Bone marrow aspirate smear · cell of interest centered in the field.
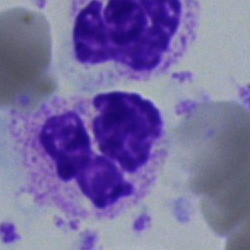
Polymorphonuclear neutrophil.